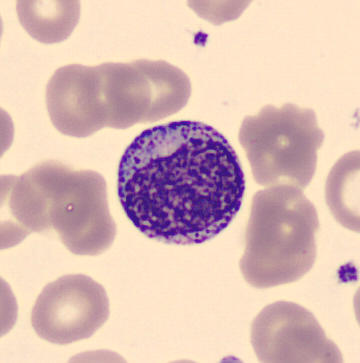
Morphological class — myelocyte.